Bone marrow aspirate smear:
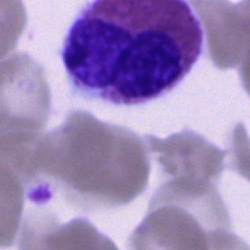

{"cell_type": "eosinophil", "lineage": "myeloid"}